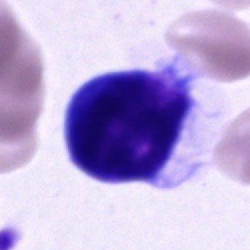
Q: What cell is this?
A: It is a blast.